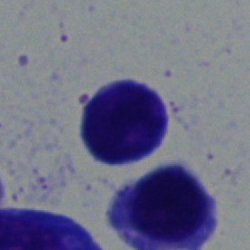

Morphological class = lymphocyte.